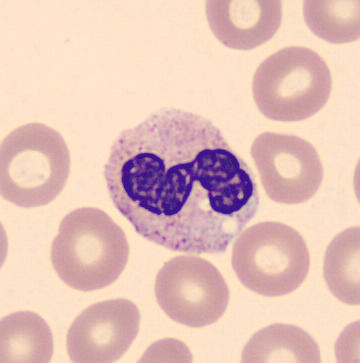 Preparation: 360×363 px. Specimen: peripheral blood smear.
Classification: neutrophil (band).